MGG-stained · bone marrow smear · 250×250 px: 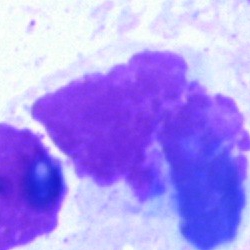 Showing an artefact.